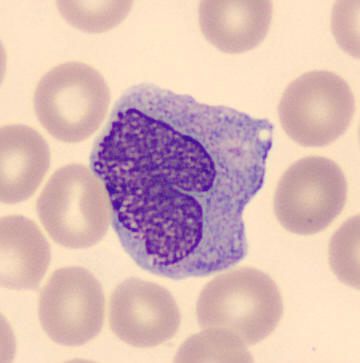

Single-cell crop from a peripheral blood smear: monocyte.